Bone marrow smear:
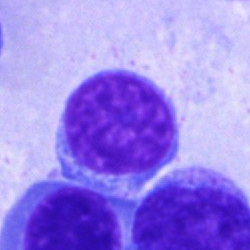 The classification is lymphocyte.